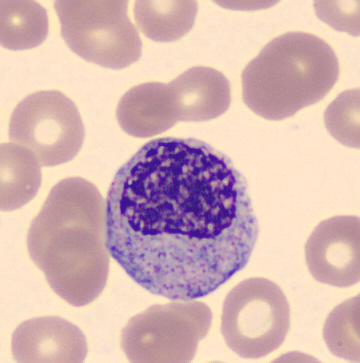

Cell — myelocyte.
Acquisition: Peripheral blood smear.